Bone marrow aspirate smear: 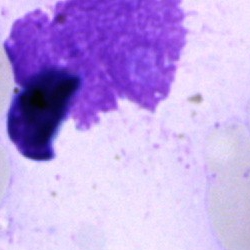

Impression — artefact.